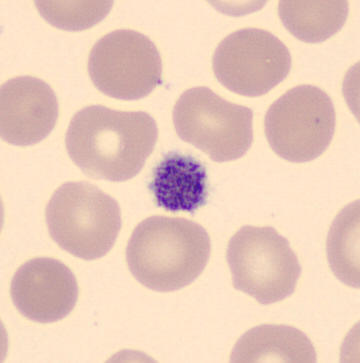

Q: What is shown here?
A: This is a platelet. Peripheral blood film.